Single-cell crop. Bone marrow smear
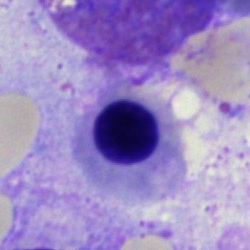
Normoblast.